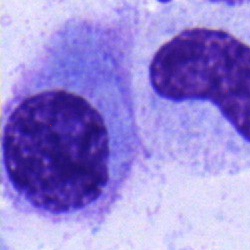 A plasmacyte on a bone marrow smear.